Peripheral blood film — 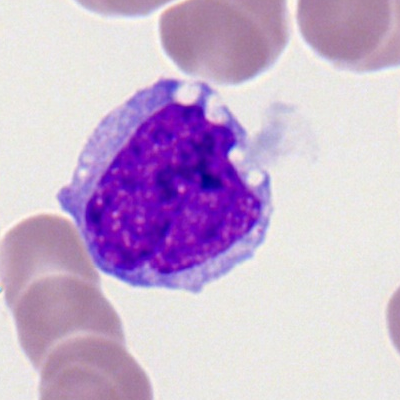
Morphology — monocyte.